250×250 px; bone marrow smear; May-Grünwald-Giemsa/Pappenheim stain: 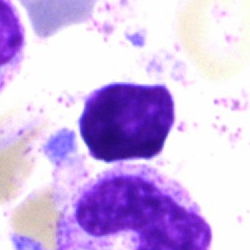

This is a lymphocyte.